Bone marrow aspirate smear · 250×250 px.
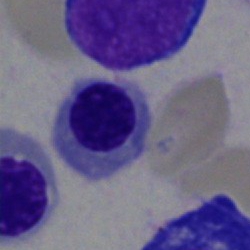 Cell: erythroblast.